Peripheral blood smear; Romanowsky stain:
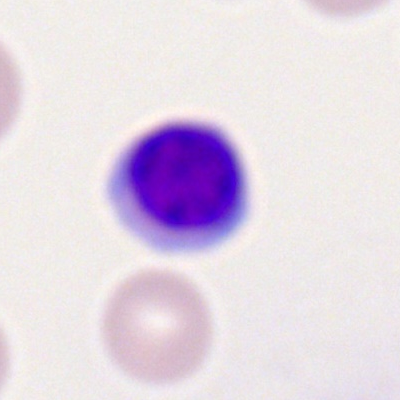

Morphological class — typical lymphocyte.